Bone marrow aspirate smear — 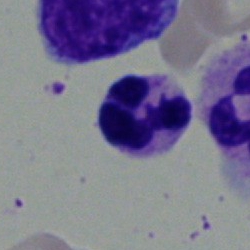

The cell type is polymorphonuclear neutrophil.